Bone marrow smear; brightfield microscopy, 40× oil immersion: 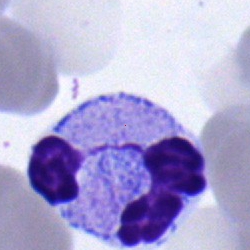

Cell at the center identified as a neutrophil (segmented).